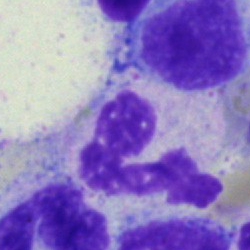

Showing a segmented neutrophil.